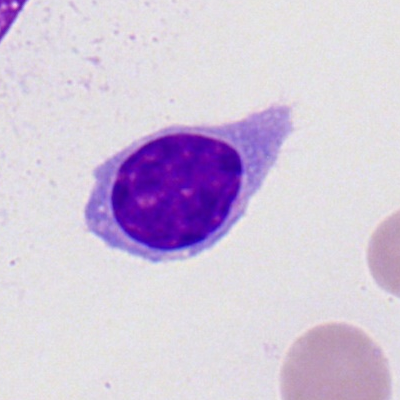
Q: What is the morphological classification of this cell?
A: A typical lymphocyte.